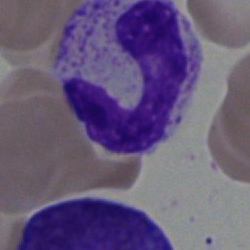
Cell at the center identified as a band neutrophil.